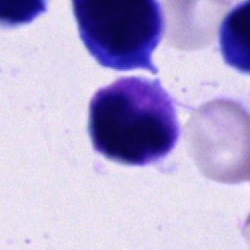
{"cell_type": "unidentifiable cell"}